MGG-stained. Bone marrow smear.
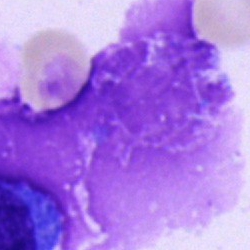

{"cell_type": "artifact"}